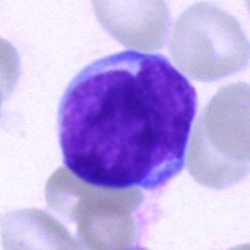
The cell is blast.